Bone marrow smear · cropped around one cell — 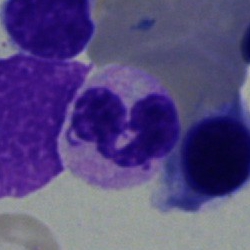

Morphological class = polymorphonuclear neutrophil.